Bone marrow aspirate smear; cell of interest centered in the field.
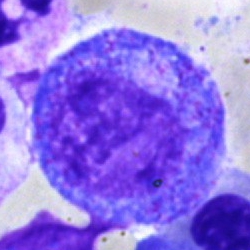 Progranulocyte.